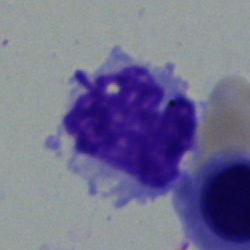

Q: Identify the cell.
A: It is a monocyte.